Romanowsky-type stain. Peripheral blood film
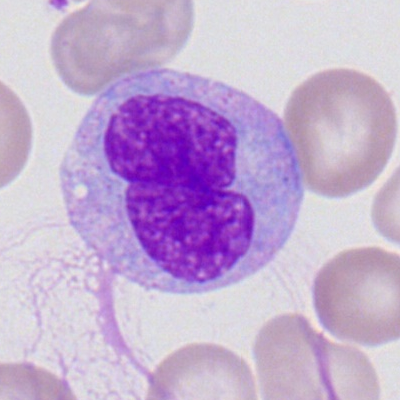
Specimen: peripheral blood smear.
Cell: monocyte.